Cropped around one cell · peripheral blood film.
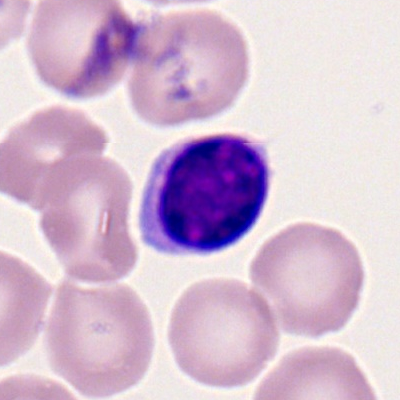Cell — typical lymphocyte.